Bone marrow smear:
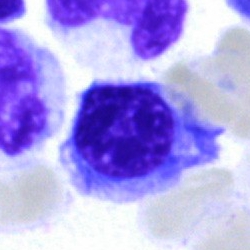

Impression — nucleated red blood cell.